Brightfield microscopy, 40× oil immersion; image size 250×250; bone marrow smear
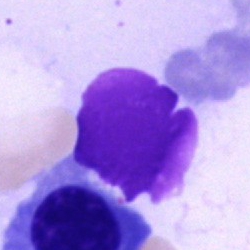 Artifact.